Bone marrow aspirate smear:
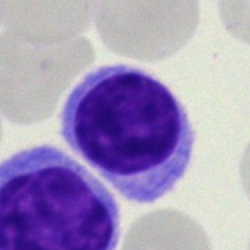 Specimen: bone marrow smear.
Classification: lymphocyte.
Lineage: lymphoid.